Field centered on one cell. Pappenheim-stained. Bone marrow aspirate smear: 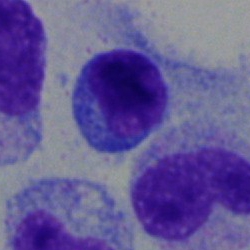Morphology — lymphocyte.